Bone marrow smear:
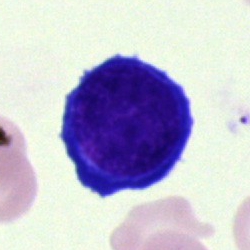
Erythroblast.